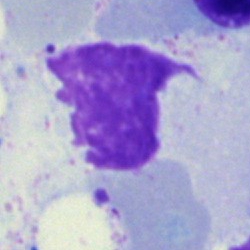

Morphology → artifact.